Bone marrow aspirate smear.
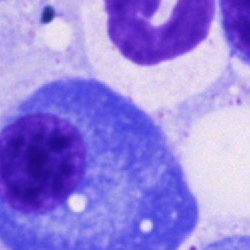

A plasma cell.